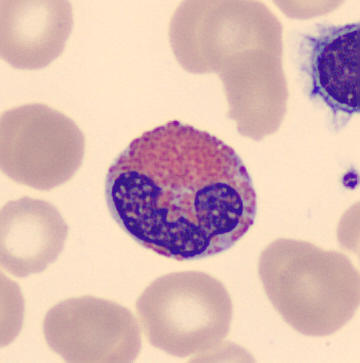 Image: Peripheral blood film.

This is an eosinophil.